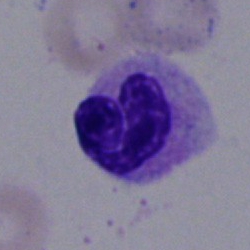

Cell: neutrophil (segmented).